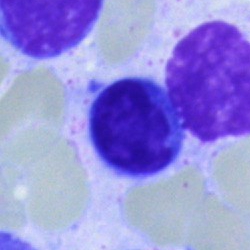The cell is lymphocyte.